Bone marrow aspirate smear
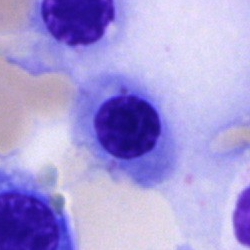
Classification — erythroblast.